Bone marrow smear
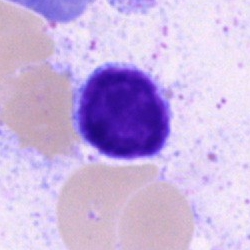

Impression → lymphocyte.